Bone marrow smear. Image size 250×250: 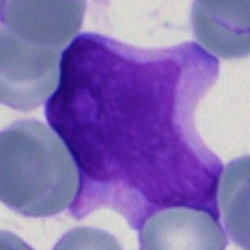 Q: Which cell type is shown here?
A: This is a blast.